Bone marrow aspirate smear:
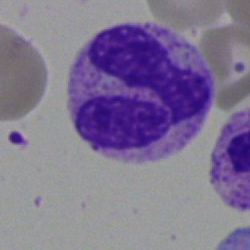 Cell at the center identified as a polymorphonuclear neutrophil.